Bone marrow smear; 40× oil immersion
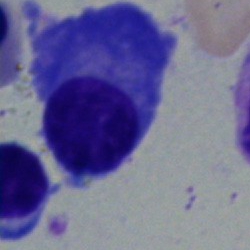A plasmacyte.